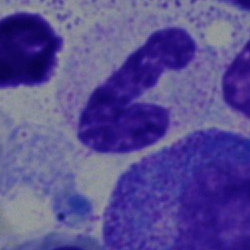

The morphological class is neutrophil (band).